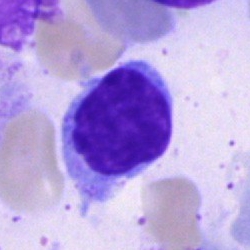
Morphology → lymphocyte.